Bone marrow smear — 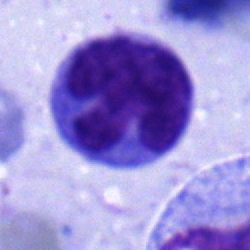
Q: Which cell type is shown here?
A: A monocyte.